Bone marrow smear.
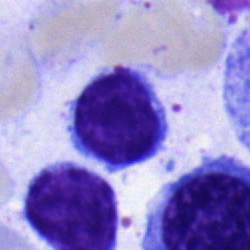

The cell type is lymphocyte.